MGG-stained. 40× objective, oil immersion. Bone marrow smear.
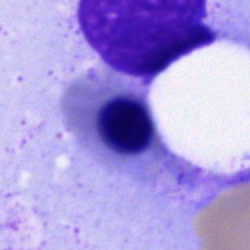Specimen: bone marrow aspirate smear.
Morphological class: normoblast.